Cell of interest centered in the field; bone marrow aspirate smear: 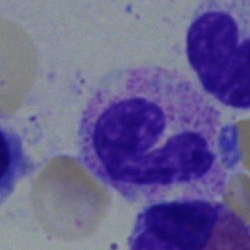

{"cell_type": "neutrophil (band)", "lineage": "myeloid"}